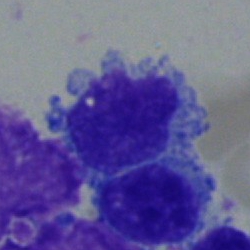 Bone marrow smear showing a lymphocyte.